Bone marrow aspirate smear.
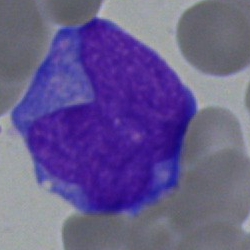 Q: What cell is this?
A: A blast.